100× oil immersion; peripheral blood smear; field centered on one cell — 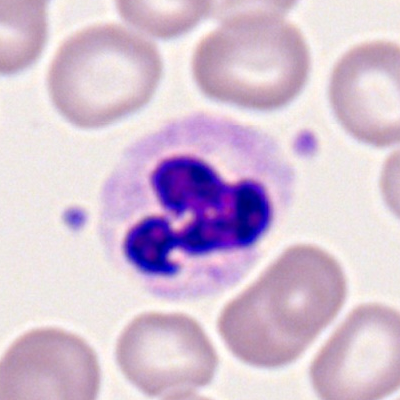Specimen: peripheral blood smear.
Morphological class: neutrophil (segmented).